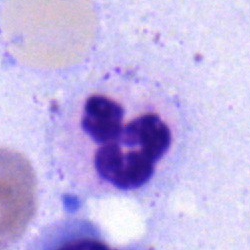 Neutrophil (segmented).